Bone marrow smear
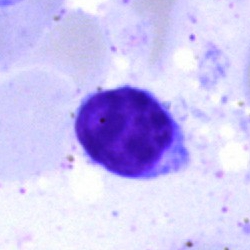Q: What cell is this?
A: A lymphocyte.